Bone marrow aspirate smear:
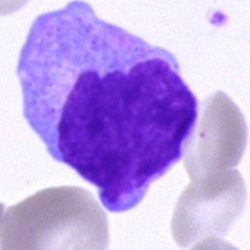

This is a monocyte.